Brightfield, 40× oil-immersion objective. Cell of interest centered in the field. Bone marrow aspirate smear — 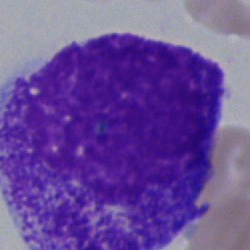Specimen: bone marrow smear.
Cell type: myelocyte.